Bone marrow smear — 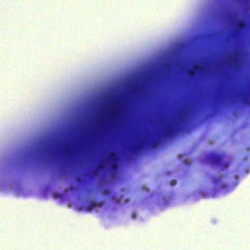Q: What is shown here?
A: This is an artefact.